Bone marrow smear
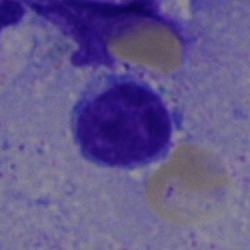
Q: What is the morphological classification of this cell?
A: A lymphocyte.